Bone marrow aspirate smear.
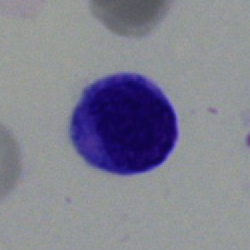 Morphological class: lymphocyte.